Bone marrow aspirate smear · image size 250×250 — 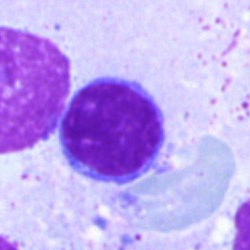

Showing a lymphocyte.